250×250; bone marrow smear; MGG-stained
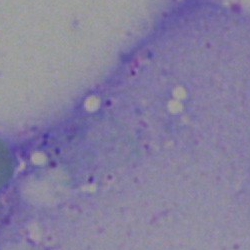
Morphology → artefact.